40× oil immersion · bone marrow aspirate smear
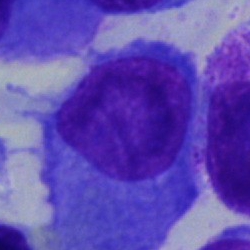 The cell is plasmacyte.